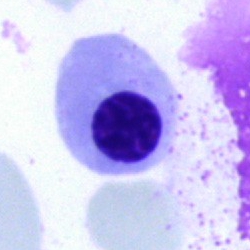Morphological class — nucleated red blood cell.